Bone marrow smear; brightfield microscopy, 40× oil immersion.
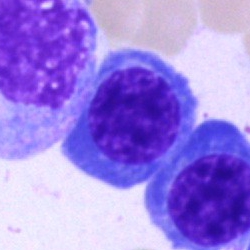
Impression — nucleated red blood cell.